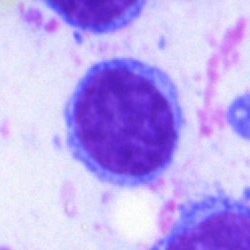{"cell_type": "lymphocyte"}